MGG-stained; peripheral blood film: 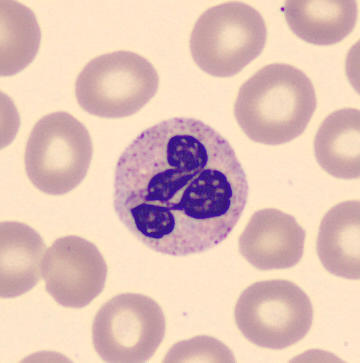
Classification — polymorphonuclear neutrophil.